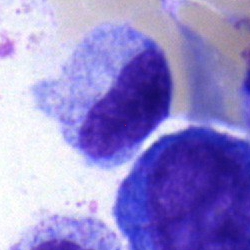Single-cell crop from a bone marrow smear: metamyelocyte.